Bone marrow aspirate smear:
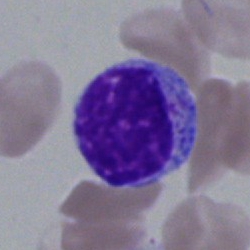{"cell_type": "unidentifiable cell"}